Bone marrow aspirate smear:
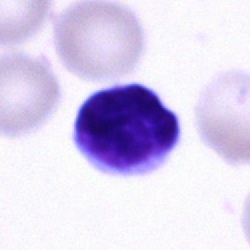Morphology → lymphocyte.